Bone marrow smear: 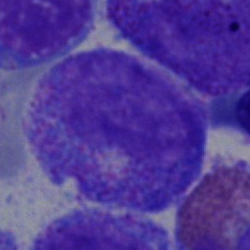 Morphology — progranulocyte.